Peripheral blood smear: 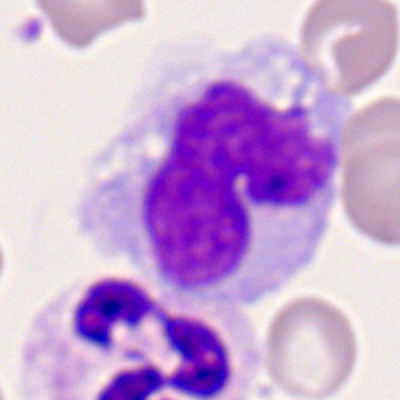 Showing a monocyte.